Bone marrow aspirate smear. Brightfield microscopy, 40× oil immersion.
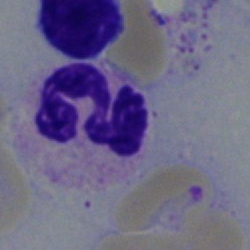
Specimen: bone marrow aspirate smear.
Morphological class: segmented neutrophil.
Lineage: myeloid.